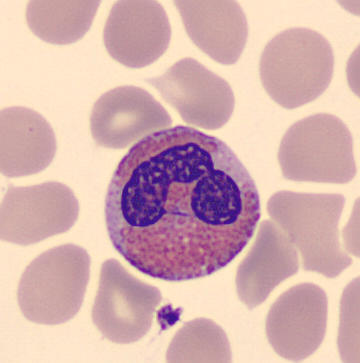
Acquisition: Single-cell crop. Peripheral blood smear. Q: What is shown here?
A: An eosinophil.